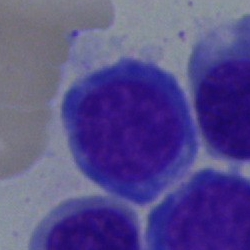

Morphology — normoblast.